Bone marrow aspirate smear: 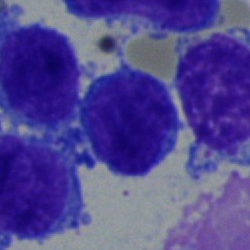
Impression → lymphocyte.